Peripheral blood film.
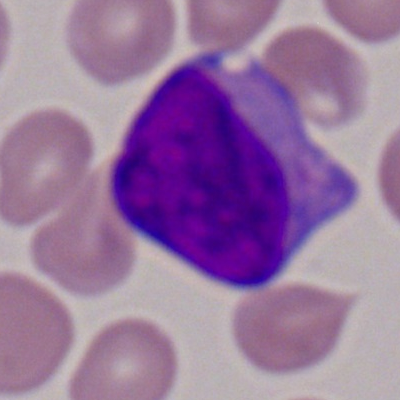 The cell shown is a myeloid blast.